Bone marrow aspirate smear: 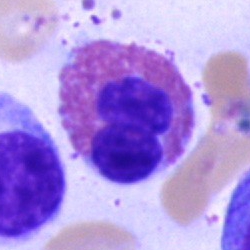 Cell type: eosinophil.